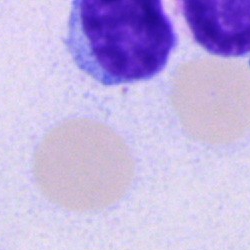
A lymphocyte on a bone marrow smear.